Bone marrow aspirate smear · 250×250 px · May-Grünwald-Giemsa/Pappenheim stain: 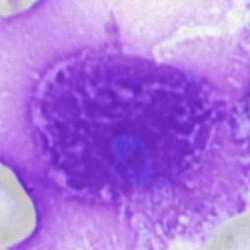
Cell at the center identified as an artifact.